Bone marrow smear
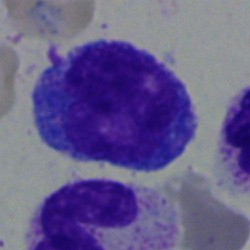

Showing a monocyte.